Bone marrow smear. Cropped around one cell: 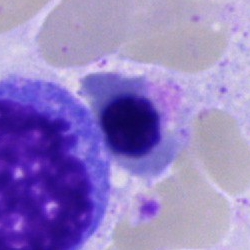 Q: What is shown here?
A: A normoblast.